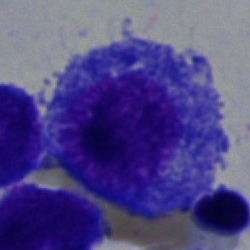{"cell_type": "progranulocyte", "lineage": "myeloid"}